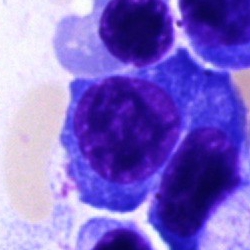 Normoblast.